Bone marrow aspirate smear: 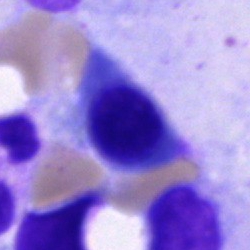

Impression — nucleated red cell.